Bone marrow aspirate smear: 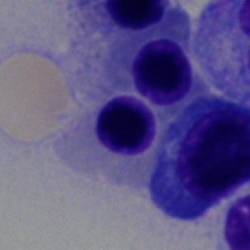

Normoblast.